Bone marrow aspirate smear; MGG-stained; 250 by 250 pixels
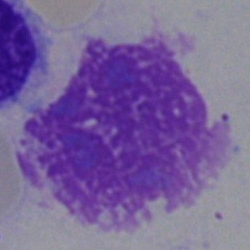
Q: What is shown here?
A: An artifact.